Bone marrow aspirate smear:
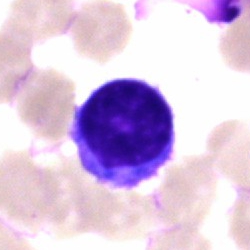 Showing a lymphocyte.